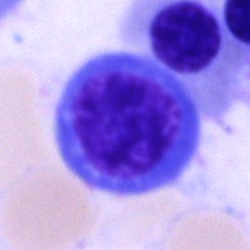 Impression → nucleated red blood cell.